Bone marrow smear — 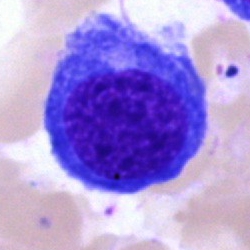 Cell: normoblast.